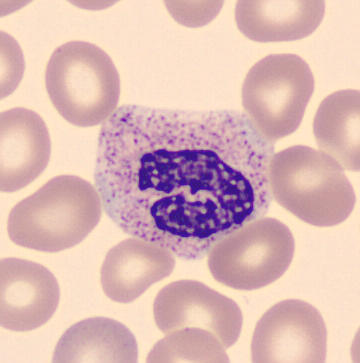
Peripheral blood film · MGG-stained.

Band neutrophil.